Cropped around one cell. Brightfield, 40× oil-immersion objective. Bone marrow smear: 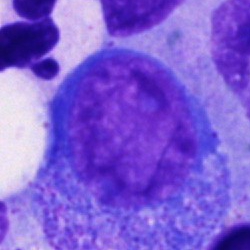
Q: What type of cell is this?
A: This is a segmented neutrophil.